Bone marrow aspirate smear.
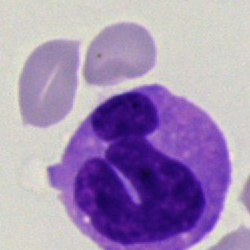
Cell = monocyte.